250×250 · bone marrow aspirate smear: 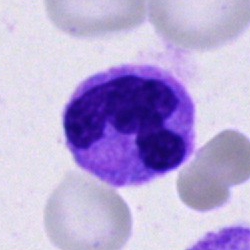Classification = polymorphonuclear neutrophil.